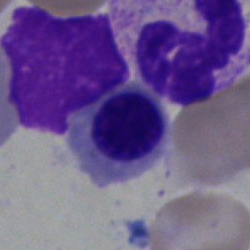
The morphological class is normoblast.